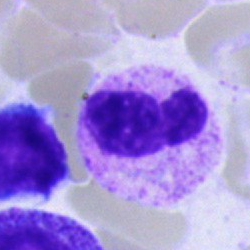
Cell — segmented neutrophil.